Bone marrow smear. 250×250 px:
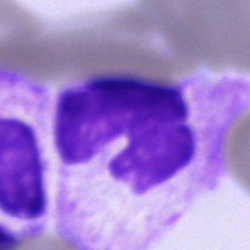An unidentifiable cell.